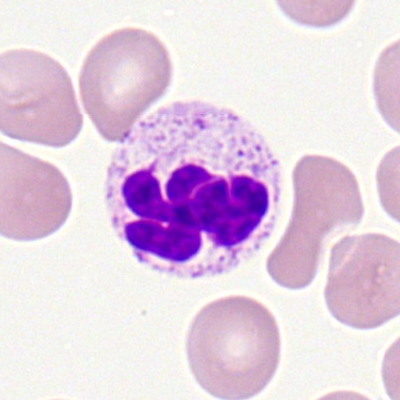Specimen: peripheral blood smear.
Morphological class: segmented neutrophil.